40× oil immersion · bone marrow smear · 250×250 px: 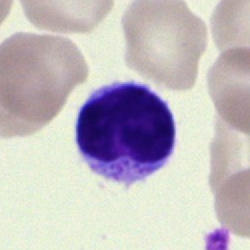

The cell is lymphocyte.